Brightfield, 40× oil-immersion objective; bone marrow smear — 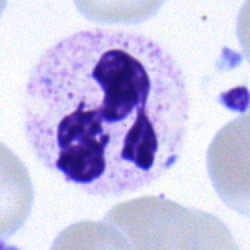 Impression — neutrophil (segmented).